250×250 px. May-Grünwald-Giemsa stain. Bone marrow smear — 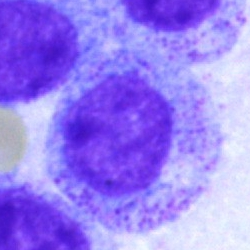 {"cell_type": "myelocyte", "lineage": "myeloid"}